Bone marrow aspirate smear: 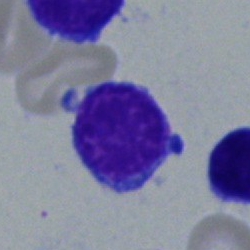

Morphology → lymphocyte.